Bone marrow aspirate smear · 40× objective, oil immersion
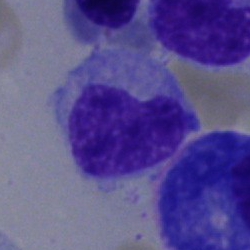
The classification is artefact.